Bone marrow aspirate smear
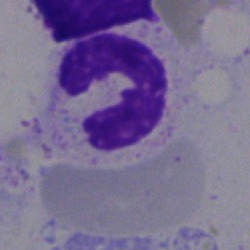
Q: Which cell type is shown here?
A: This is a segmented neutrophil.